Bone marrow smear:
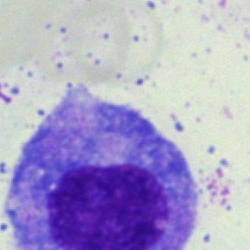
Morphology — promyelocyte.